Bone marrow aspirate smear
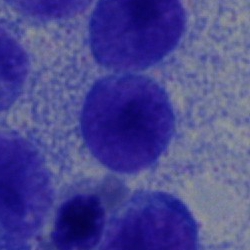Q: Identify the cell.
A: Lymphocyte.